Bone marrow aspirate smear · brightfield, 40× oil-immersion objective · 250 by 250 pixels:
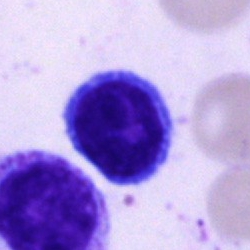
Morphological class = lymphocyte.